Bone marrow aspirate smear. MGG-stained
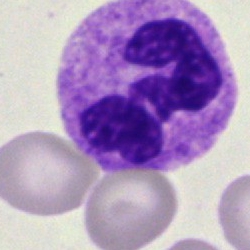Showing a neutrophil (segmented).